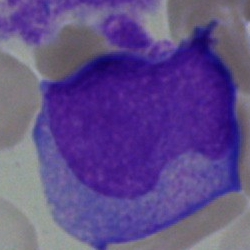Q: What is the morphological classification of this cell?
A: This is a blast cell.